Peripheral blood film.
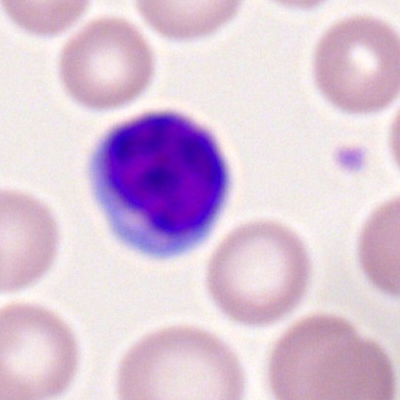 Morphology — typical lymphocyte.